Bone marrow smear. May-Grünwald-Giemsa stain
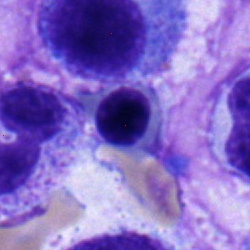
Cell at the center identified as an erythroblast.